Bone marrow smear.
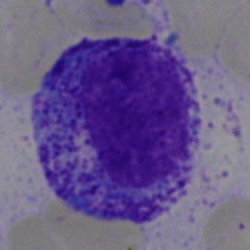 The classification is myelocyte.